Bone marrow aspirate smear
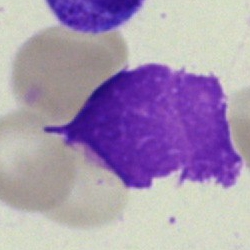
Morphological class = artifact.